Field centered on one cell. Bone marrow aspirate smear. Brightfield microscopy, 40× oil immersion — 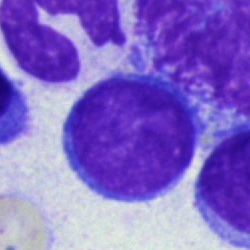

{"cell_type": "blast cell"}